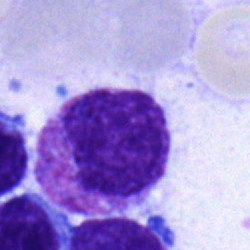Morphological class = myelocyte.